Bone marrow smear — 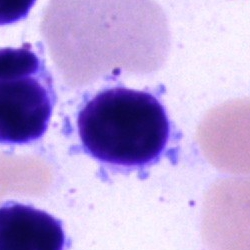The cell shown is a lymphocyte.